Bone marrow smear.
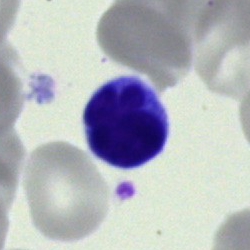 Specimen: bone marrow aspirate smear.
Cell type: lymphocyte.
Lineage: lymphoid.